Single-cell crop. Bone marrow smear.
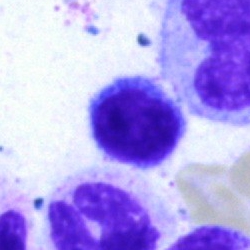Q: What is the morphological classification of this cell?
A: A lymphocyte.